Peripheral blood film; cropped around one cell
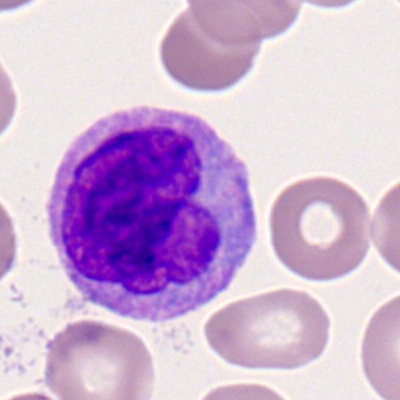
This is a monocyte.